May-Grünwald-Giemsa stain · bone marrow aspirate smear · cropped around one cell.
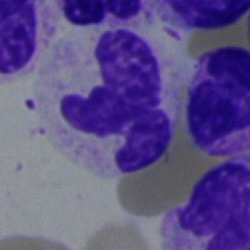

Morphology consistent with a segmented neutrophil.